Bone marrow smear. Single-cell crop: 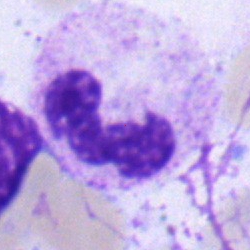

A polymorphonuclear neutrophil.